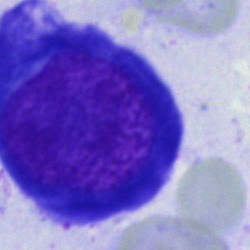

Morphological class: proerythroblast.